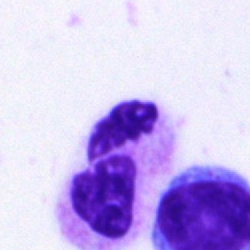

Morphology — segmented neutrophil.